Bone marrow smear
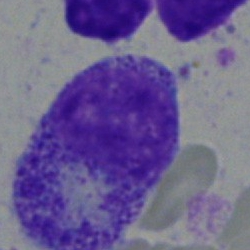

Impression → myelocyte.